Image size 250×250; bone marrow smear; single-cell crop:
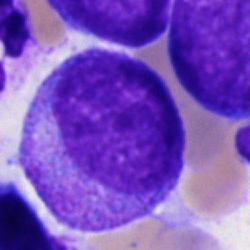 This is a progranulocyte.